Bone marrow aspirate smear: 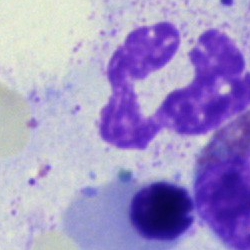Specimen: bone marrow aspirate smear.
Classification: segmented neutrophil.
Lineage: myeloid.